Bone marrow aspirate smear:
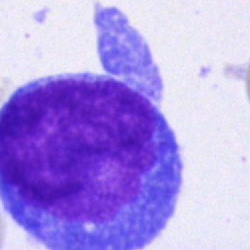

Q: Which cell type is shown here?
A: A blast cell.